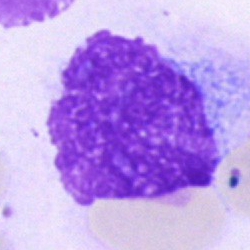 Q: What is shown here?
A: This is an artifact.